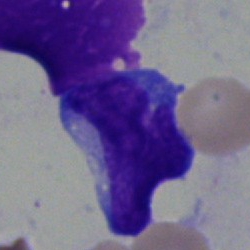 Cell at the center identified as a blast.